Bone marrow smear — 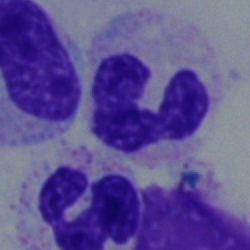 Specimen: bone marrow smear.
Cell: stab cell.